Bone marrow smear: 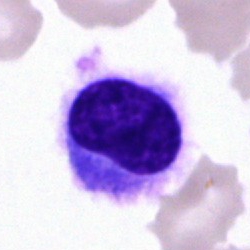Morphology consistent with a hairy cell.